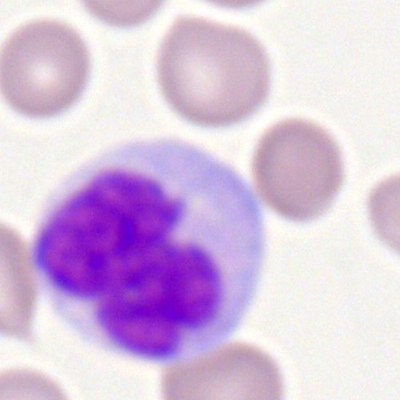

Cell — monocyte.